40× oil immersion. Bone marrow smear — 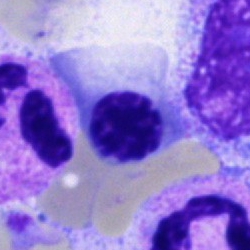

An erythroblast.